Bone marrow aspirate smear — 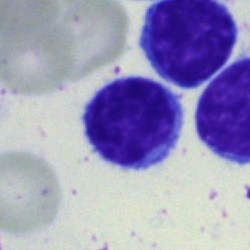

Q: Identify the cell.
A: It is a lymphocyte.